Bone marrow aspirate smear · 40× oil immersion: 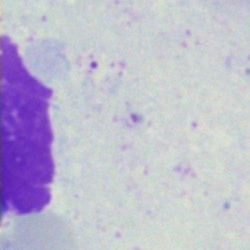

Showing an artifact.